Bone marrow smear:
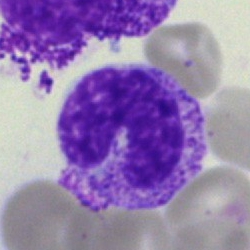 Q: Which cell type is shown here?
A: It is a band-form neutrophil.